Bone marrow aspirate smear; 250 by 250 pixels — 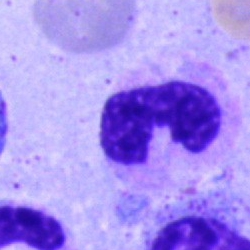

Stab cell.